40× objective, oil immersion; bone marrow aspirate smear; 250×250
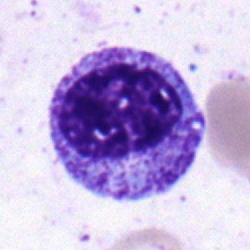 Cell at the center identified as a myelocyte.